Bone marrow smear: 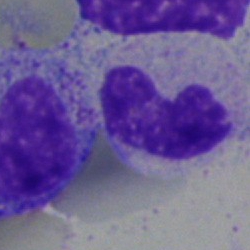
Stab cell.